Peripheral blood film. 100× oil immersion
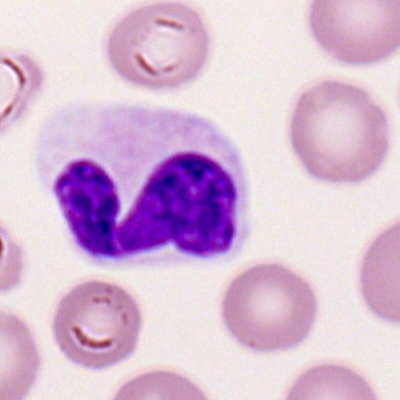Segmented neutrophil.